Bone marrow aspirate smear. Image size 250×250. May-Grünwald-Giemsa/Pappenheim stain:
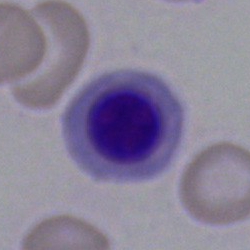
Cell at the center identified as an erythroblast.